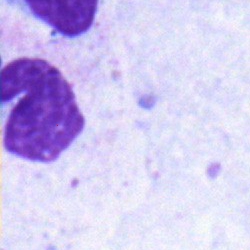

Cell type = neutrophil (segmented).